May-Grünwald-Giemsa/Pappenheim stain · bone marrow smear.
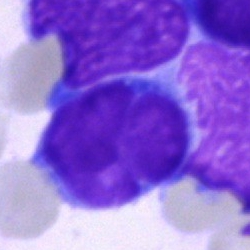{"cell_type": "blast"}